Bone marrow aspirate smear — 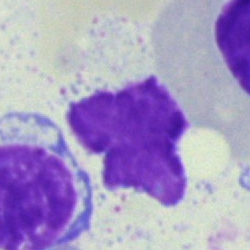Morphological class — artifact.